Bone marrow aspirate smear.
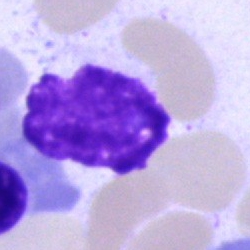 Morphology consistent with an artifact.